Bone marrow aspirate smear:
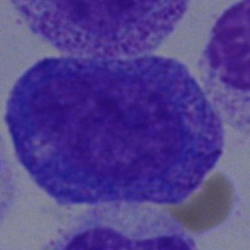Showing a progranulocyte.